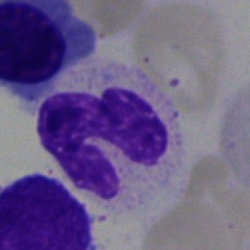

Classification — segmented neutrophil.